Bone marrow smear:
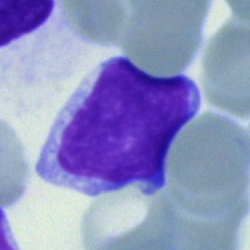 Specimen: bone marrow aspirate smear.
Cell type: lymphocyte.
Lineage: lymphoid.